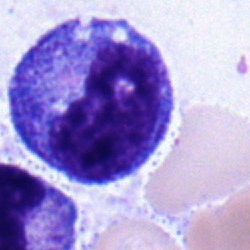
Q: What cell is this?
A: It is a progranulocyte.